Bone marrow aspirate smear — 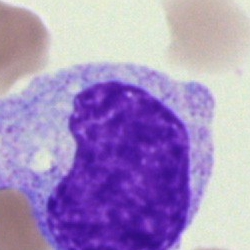
{"cell_type": "myelocyte", "lineage": "myeloid"}